Bone marrow smear
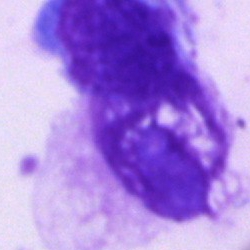Cell — artifact.